Bone marrow aspirate smear. Field centered on one cell — 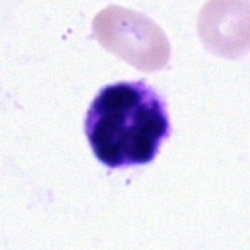 This is a neutrophil (segmented).